Bone marrow smear; image size 250×250.
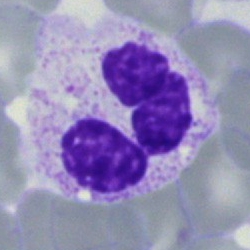Cell type: segmented neutrophil.